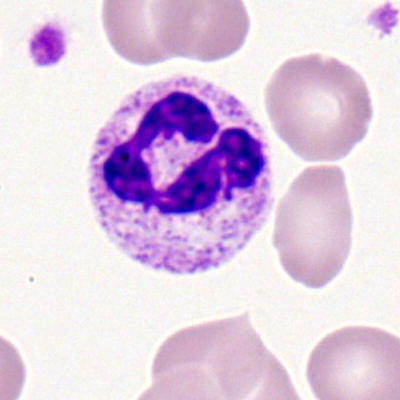 Q: What is the morphological classification of this cell?
A: It is a polymorphonuclear neutrophil.